Bone marrow aspirate smear: 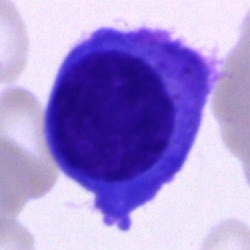Plasmacyte.